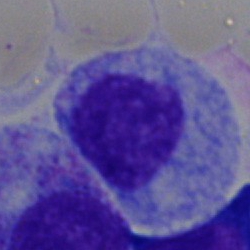
A progranulocyte.